Bone marrow smear.
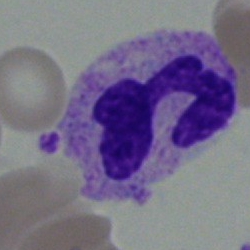 Classification: neutrophil (segmented).